Bone marrow aspirate smear.
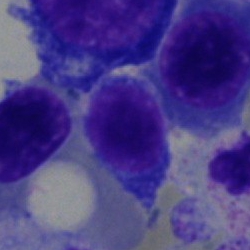

Q: What cell is this?
A: This is a lymphocyte.